Cell of interest centered in the field · bone marrow smear — 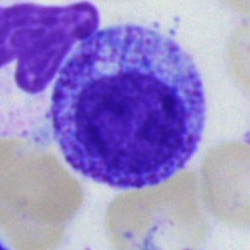

Morphology consistent with a progranulocyte.